40× objective, oil immersion; bone marrow aspirate smear; MGG-stained:
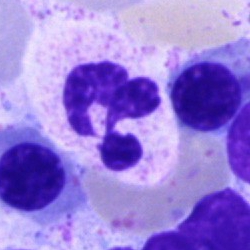 Morphological class: neutrophil (segmented).